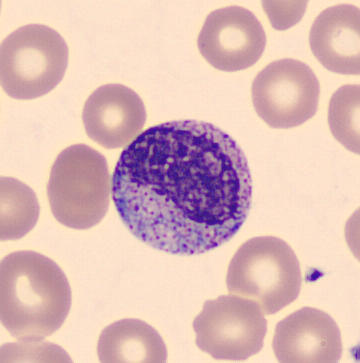
A metamyelocyte.
Image: Peripheral blood film.